Bone marrow aspirate smear:
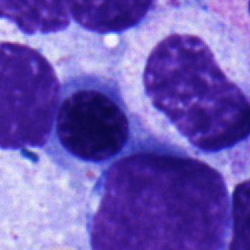

{"cell_type": "erythroblast", "lineage": "erythroid"}